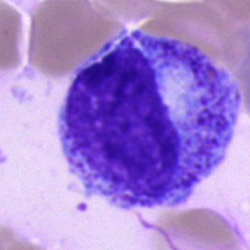Cell type: progranulocyte.